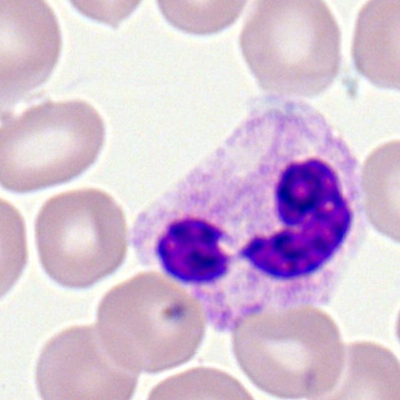 Q: What type of cell is this?
A: This is a neutrophil (segmented).